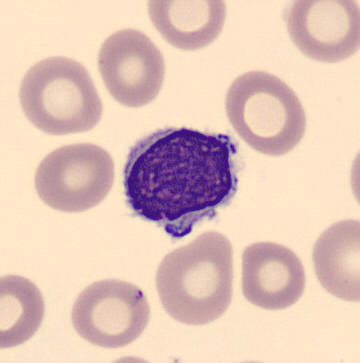The cell is lymphocyte.
Peripheral blood smear; 360 by 363 pixels.